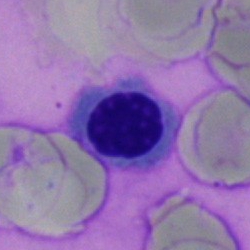
The morphological class is normoblast.